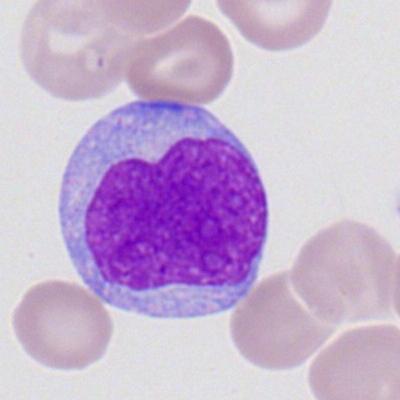
Q: What is shown here?
A: A myeloblast.